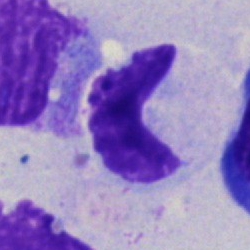 Single-cell crop from a bone marrow smear: stab cell.